Bone marrow aspirate smear.
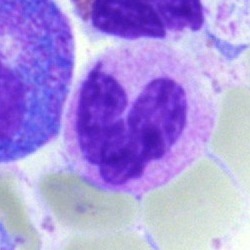 A stab cell.